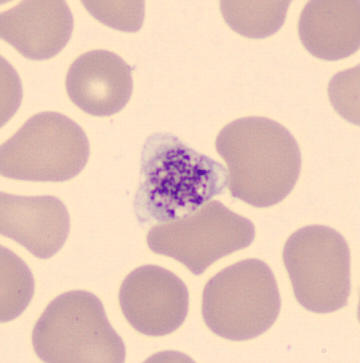

Specimen: peripheral blood film.
Cell type: thrombocyte.